MGG-stained. Bone marrow smear: 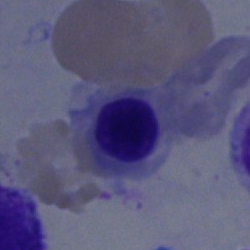Morphology consistent with a nucleated red cell.